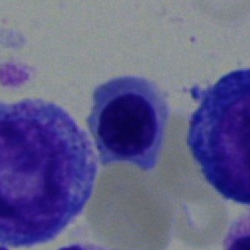Q: What type of cell is this?
A: It is a nucleated red cell.